Bone marrow smear
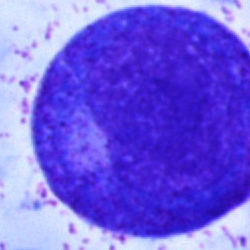
Progranulocyte.